Bone marrow aspirate smear. 250×250 px.
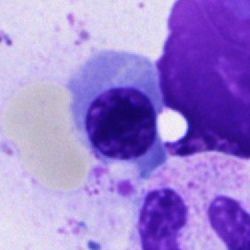{"cell_type": "erythroblast", "lineage": "erythroid"}